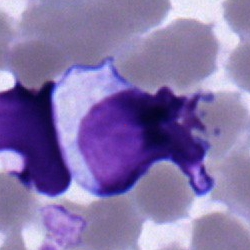

Q: What type of cell is this?
A: A lymphocyte.